40× objective, oil immersion; MGG-stained; bone marrow smear
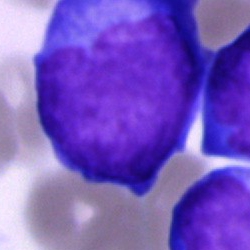

Impression → blast.